Bone marrow smear: 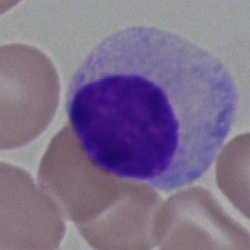Specimen: bone marrow smear.
Classification: myelocyte.
Lineage: myeloid.